Bone marrow aspirate smear
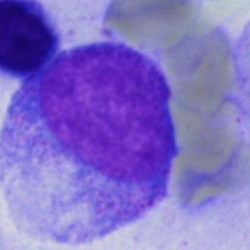

{"cell_type": "progranulocyte"}